Bone marrow aspirate smear
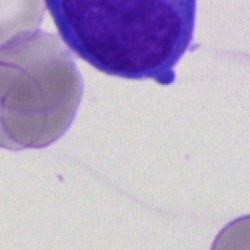

Q: What is shown here?
A: It is an artefact.